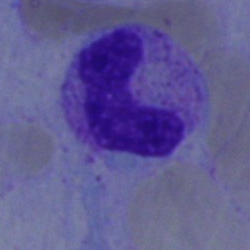Q: What is the morphological classification of this cell?
A: A band neutrophil.